Bone marrow smear:
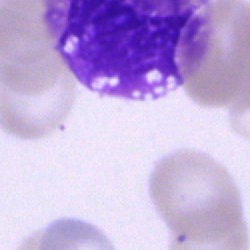

The cell shown is an artefact.